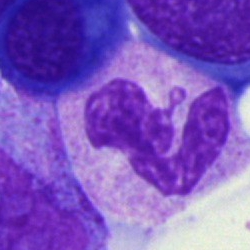Cell type: segmented neutrophil.